Peripheral blood smear — 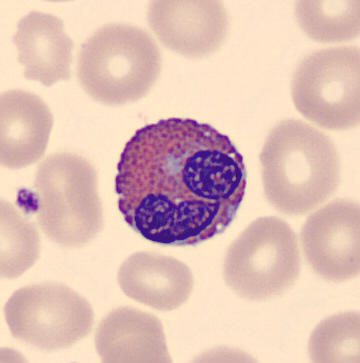 Impression — eosinophilic granulocyte.